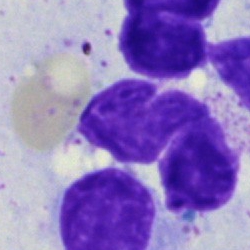 Bone marrow aspirate smear, cell at the center — neutrophil (segmented).